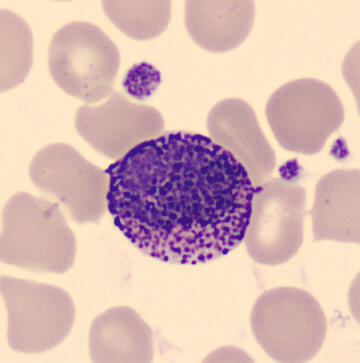 Preparation: Peripheral blood film.
Showing a basophil.